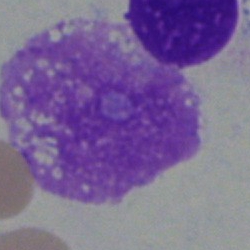

Impression → artefact.